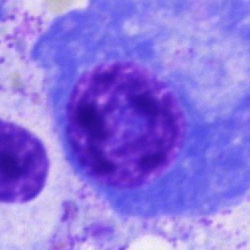

Cell — plasma cell.